Pappenheim-stained. Cropped around one cell. Bone marrow aspirate smear.
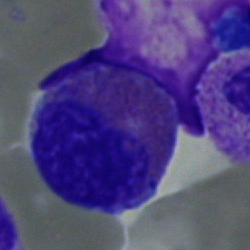 Eosinophil.